Peripheral blood smear:
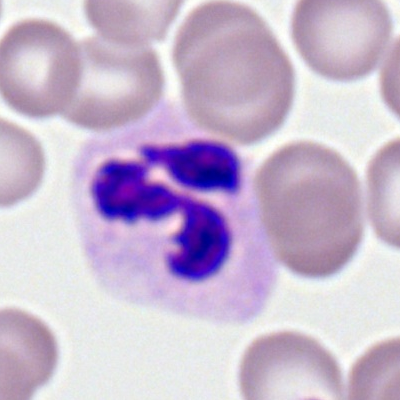 Showing a neutrophil (segmented).